250×250. Bone marrow aspirate smear. Pappenheim-stained: 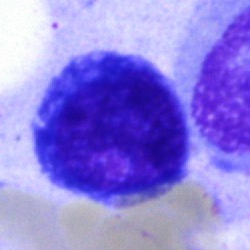
Q: Identify the cell.
A: This is a nucleated red cell.